Bone marrow smear — 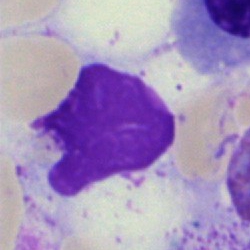

The cell type is artefact.